Bone marrow smear; May-Grünwald-Giemsa stain; cell of interest centered in the field: 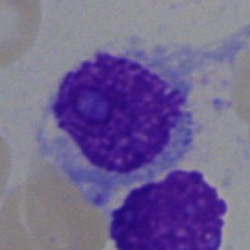Plasma cell.